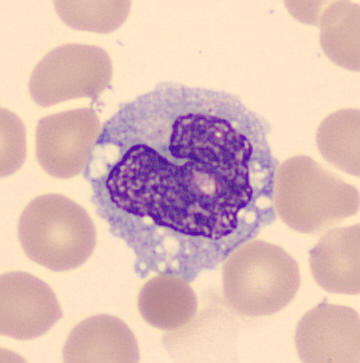

A monocyte. Peripheral blood smear.